Brightfield microscopy, 40× oil immersion; bone marrow smear.
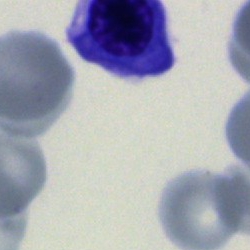

Q: What is shown here?
A: An unidentifiable cell.